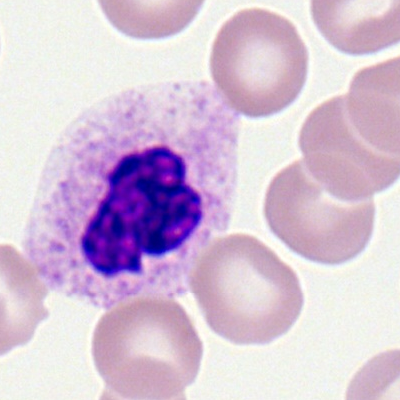 A polymorphonuclear neutrophil.